May-Grünwald-Giemsa stain · bone marrow smear · cropped around one cell:
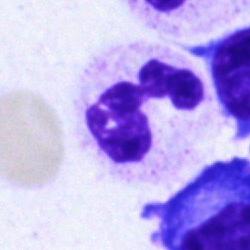The cell shown is a neutrophil (segmented).